Bone marrow aspirate smear.
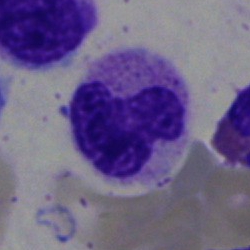The cell shown is a band-form neutrophil.